MGG-stained; bone marrow smear.
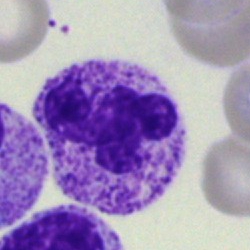
Impression → polymorphonuclear neutrophil.